Bone marrow smear — 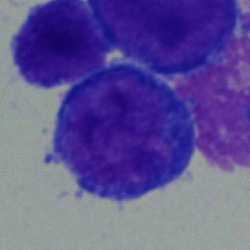 A blast.